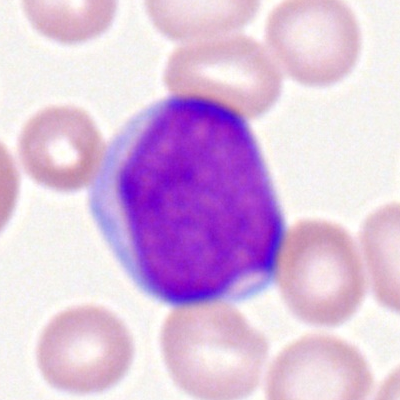Single-cell crop from a peripheral blood smear: myeloblast.